Bone marrow aspirate smear
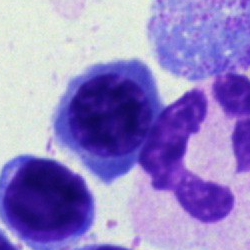A normoblast.